Cell of interest centered in the field; bone marrow aspirate smear: 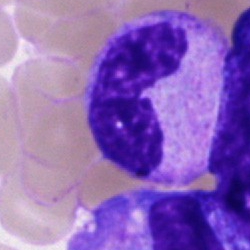
{"cell_type": "neutrophil (band)", "lineage": "myeloid"}